Bone marrow smear · Pappenheim-stained · 40× oil immersion: 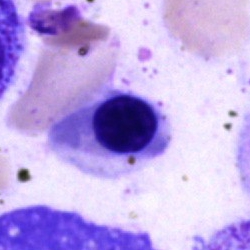
This is a nucleated red blood cell.